40× objective, oil immersion · bone marrow aspirate smear — 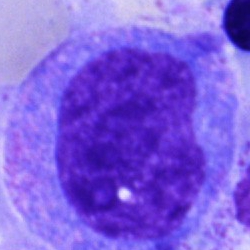
The morphological class is progranulocyte.